Bone marrow smear — 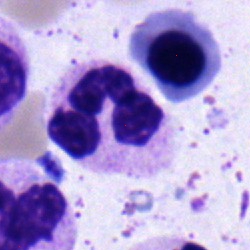 Polymorphonuclear neutrophil.